400×400 px; peripheral blood smear:
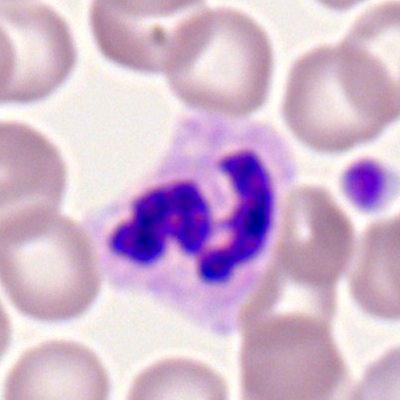 The cell shown is a polymorphonuclear neutrophil.